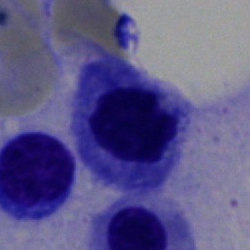

The cell is erythroblast.